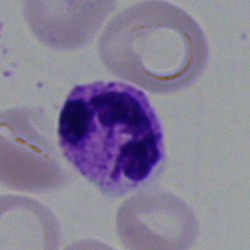
Q: Which cell type is shown here?
A: Polymorphonuclear neutrophil.